40× objective, oil immersion; bone marrow aspirate smear — 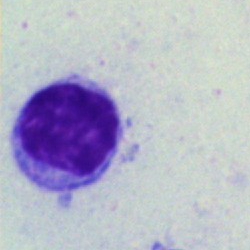
Q: What is the morphological classification of this cell?
A: Lymphocyte.